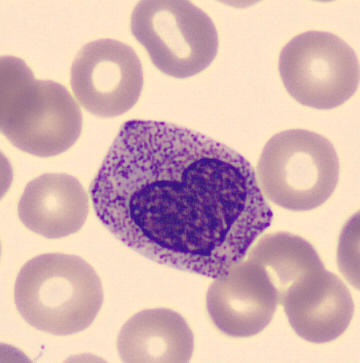 Morphology consistent with a metamyelocyte.
Preparation: Peripheral blood film.